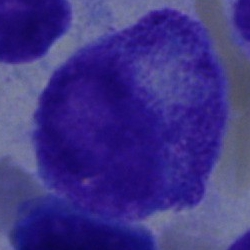 Q: What is the morphological classification of this cell?
A: This is a promyelocyte.